Cell of interest centered in the field · bone marrow aspirate smear:
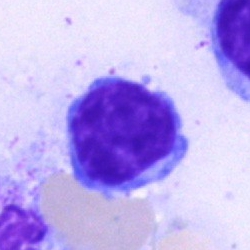Morphological class: lymphocyte.